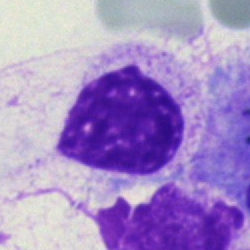Single-cell crop from a bone marrow smear: artefact.